Bone marrow aspirate smear · cropped around one cell:
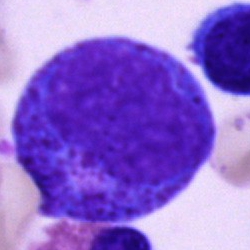
The classification is progranulocyte.